Bone marrow smear. 40× objective, oil immersion: 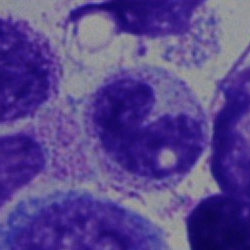

Band neutrophil.